Bone marrow aspirate smear
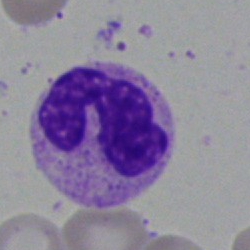

Classification — neutrophil (segmented).